Bone marrow aspirate smear.
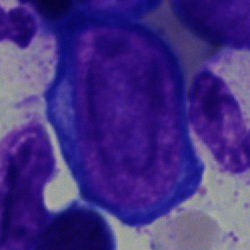{"cell_type": "pronormoblast", "lineage": "erythroid"}